Brightfield, 40× oil-immersion objective · bone marrow aspirate smear
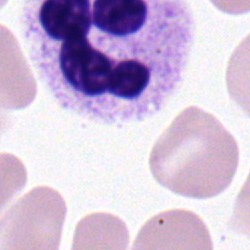

Polymorphonuclear neutrophil.